Romanowsky-stained · peripheral blood smear: 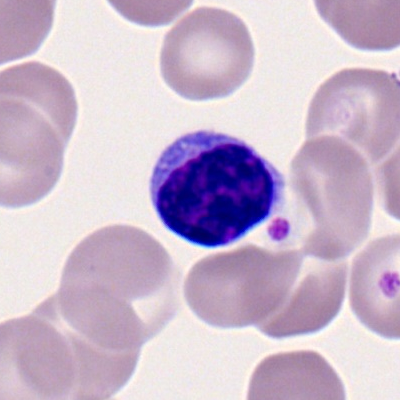

Cell at the center identified as a lymphocyte.